Peripheral blood smear · single-cell crop — 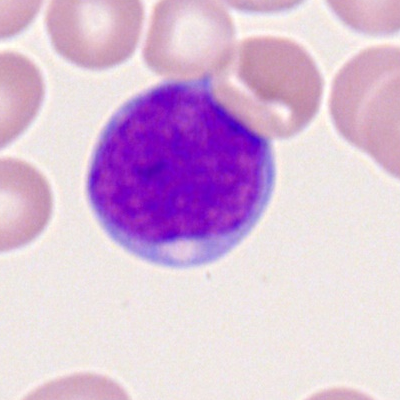Impression — myeloid blast.